Bone marrow aspirate smear.
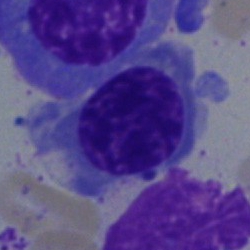

This is a nucleated red blood cell.